Bone marrow aspirate smear.
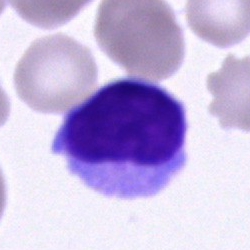Morphology consistent with a lymphocyte.